Bone marrow smear: 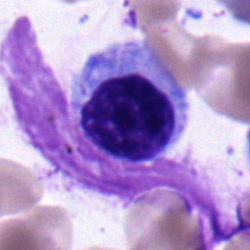

The classification is myelocyte.